Cropped around one cell · 250×250 px · bone marrow aspirate smear:
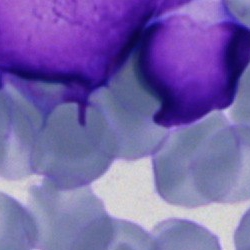
Showing a blast.